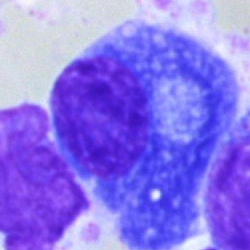{"cell_type": "plasma cell", "lineage": "lymphoid"}